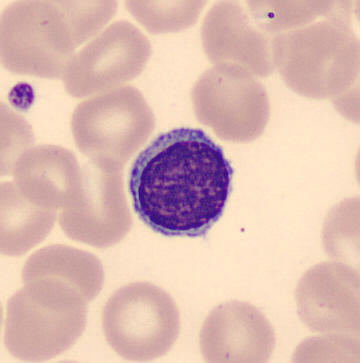 Preparation: Peripheral blood film.

Showing a lymphocyte.